Bone marrow aspirate smear. May-Grünwald-Giemsa/Pappenheim stain:
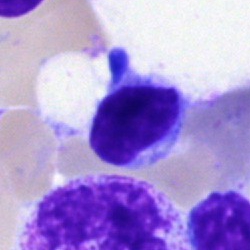

Morphology — lymphocyte.